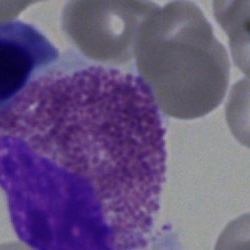 Morphology — eosinophil.